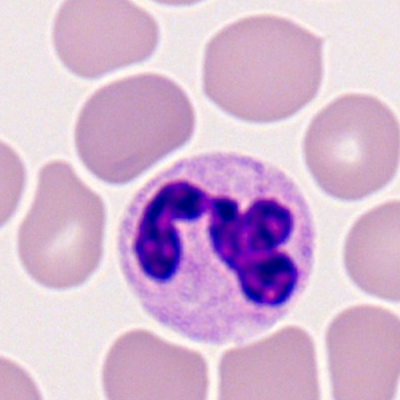

Specimen: peripheral blood film.
Cell: segmented neutrophil.